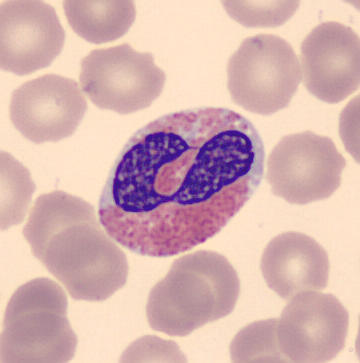

The cell shown is an eosinophilic granulocyte.